Bone marrow aspirate smear — 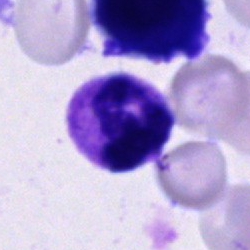 Specimen: bone marrow smear.
Cell: polymorphonuclear neutrophil.